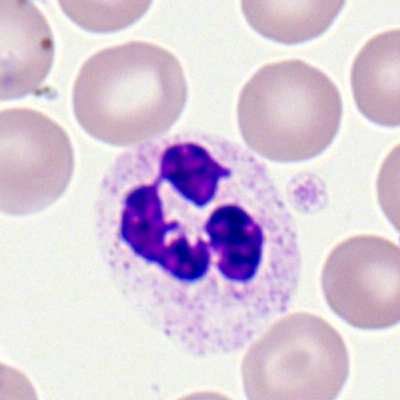
The morphological class is polymorphonuclear neutrophil.